Bone marrow smear. Cell of interest centered in the field.
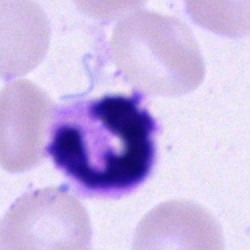
{"cell_type": "segmented neutrophil"}